Bone marrow smear — 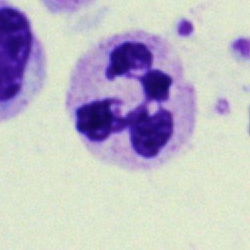
Morphology consistent with a segmented neutrophil.